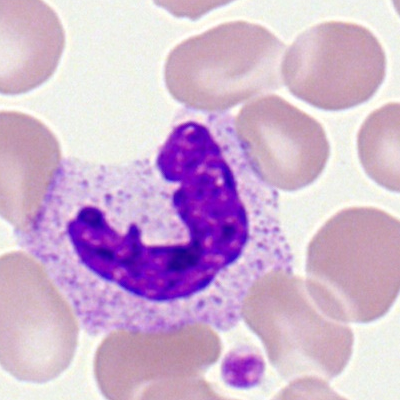

Morphological class — band neutrophil.